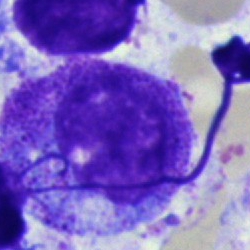 Cell at the center identified as a promyelocyte.